Bone marrow aspirate smear · 250×250: 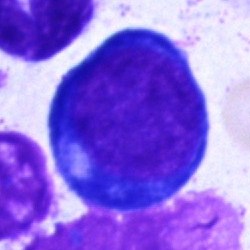 A proerythroblast.